Bone marrow smear; 40× objective, oil immersion
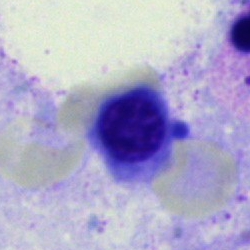 Morphology → normoblast.